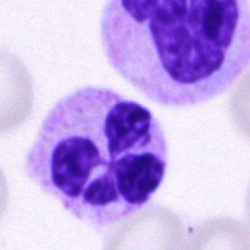

Cell type — segmented neutrophil.